Bone marrow aspirate smear; brightfield, 40× oil-immersion objective.
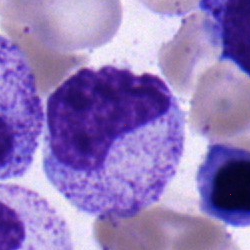
This is a myelocyte.